Peripheral blood smear:
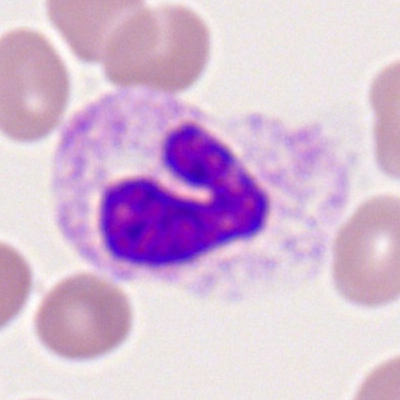
The classification is band neutrophil.